Peripheral blood smear.
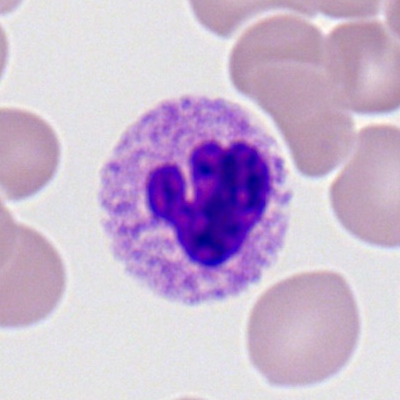
Cell type = segmented neutrophil.